Bone marrow smear · 250×250
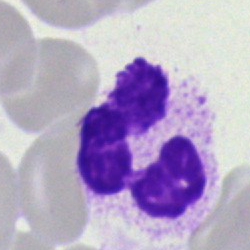

Specimen: bone marrow aspirate smear.
Cell type: polymorphonuclear neutrophil.
Lineage: myeloid.